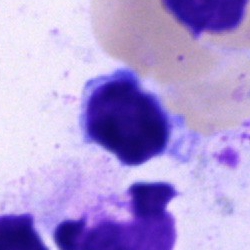
Q: Which cell type is shown here?
A: A lymphocyte.